Bone marrow smear; image size 250×250: 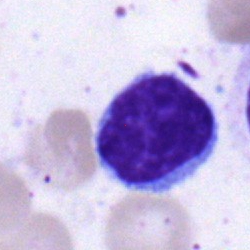

Morphology consistent with a lymphocyte.